Field centered on one cell; bone marrow aspirate smear; brightfield microscopy, 40× oil immersion:
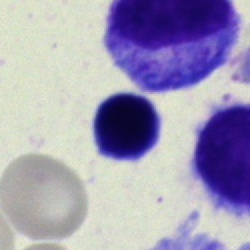

Morphology consistent with an artifact.